100× objective, oil immersion · peripheral blood film
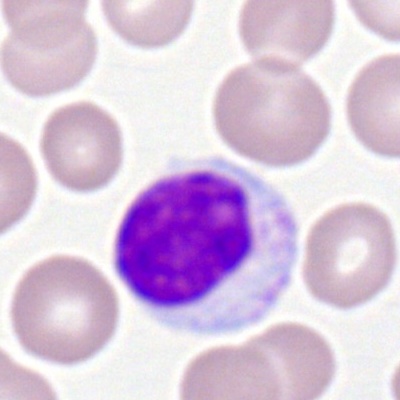Specimen: peripheral blood film.
Classification: lymphocyte.
Lineage: lymphoid.